Peripheral blood film
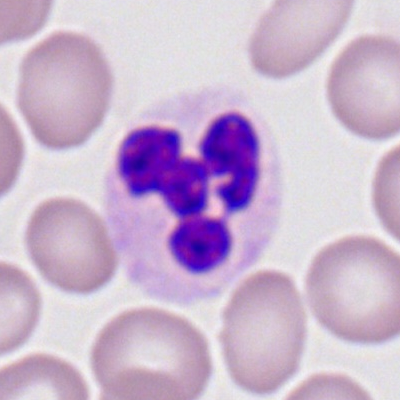
Q: Which cell type is shown here?
A: This is a polymorphonuclear neutrophil.